Bone marrow smear:
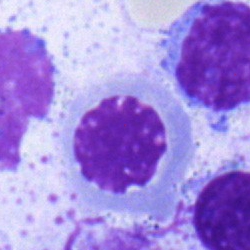
Cell — nucleated red blood cell.